May-Grünwald-Giemsa/Pappenheim stain; bone marrow aspirate smear
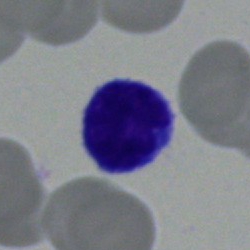

Q: What is shown here?
A: Lymphocyte.